Bone marrow smear.
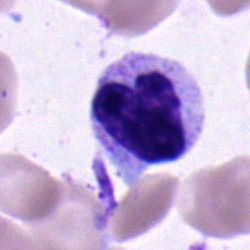The cell shown is a neutrophil (band).